Bone marrow smear.
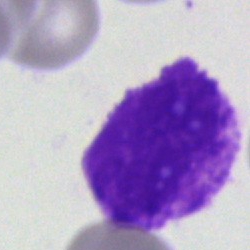 An artifact.